Bone marrow aspirate smear. Cell of interest centered in the field
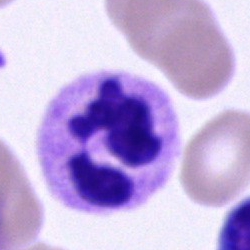

Specimen: bone marrow aspirate smear.
Cell type: neutrophil (segmented).
Lineage: myeloid.